Bone marrow smear — 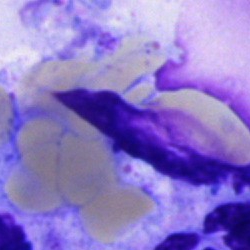
Morphology → artefact.